Field centered on one cell. Bone marrow smear. 40× objective, oil immersion.
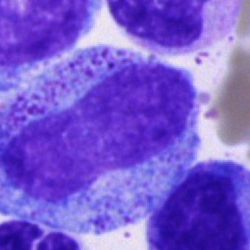The cell shown is a promyelocyte.